Bone marrow smear; 250×250 px:
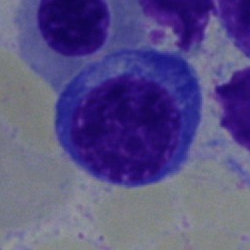

Q: What is shown here?
A: It is a proerythroblast.